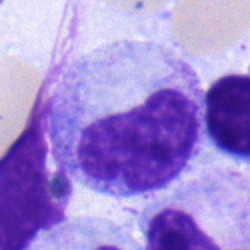Specimen: bone marrow aspirate smear.
Cell type: metamyelocyte.